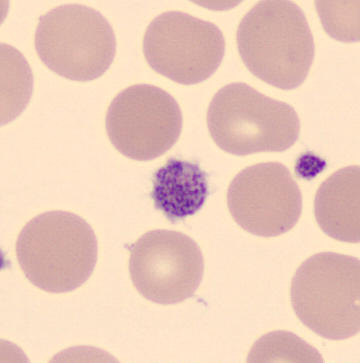 Image: Peripheral blood smear. Classification = platelet.